Peripheral blood smear; Romanowsky-type stain:
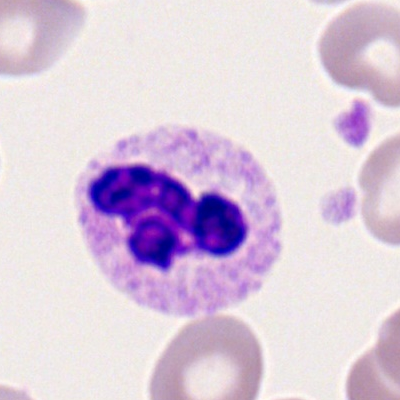
Q: What is shown here?
A: This is a polymorphonuclear neutrophil.